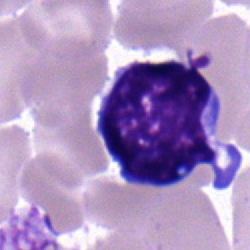
Bone marrow aspirate smear, cell at the center — lymphocyte.